Bone marrow smear:
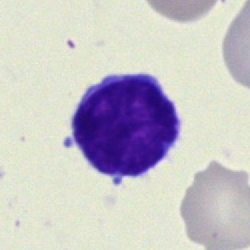Q: What type of cell is this?
A: Lymphocyte.